Bone marrow smear: 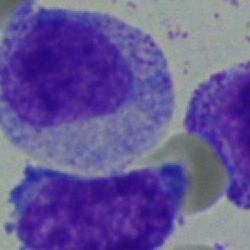
The cell type is myelocyte.